Bone marrow smear · single-cell crop
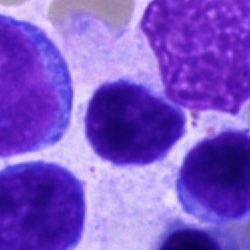
The cell type is lymphocyte.